Peripheral blood smear: 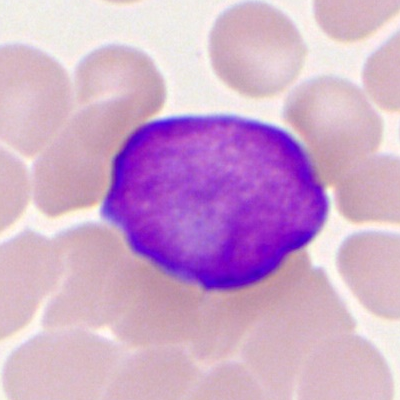
This is a myeloid blast.